Bone marrow aspirate smear:
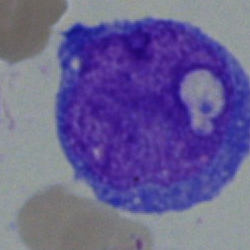Specimen: bone marrow aspirate smear.
Classification: blast.